Bone marrow aspirate smear: 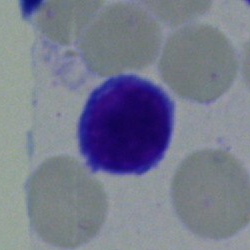 Q: Identify the cell.
A: Lymphocyte.